Pappenheim-stained · cell of interest centered in the field · bone marrow aspirate smear: 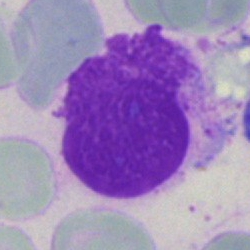Impression → artifact.